Cell of interest centered in the field; bone marrow aspirate smear
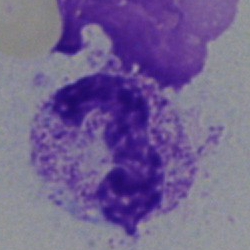
Morphology consistent with a segmented neutrophil.